Bone marrow smear:
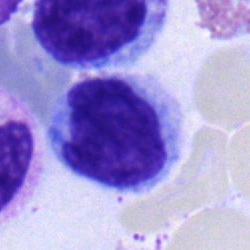

Specimen: bone marrow smear.
Classification: monocyte.
Lineage: myeloid.